Bone marrow smear; MGG-stained; 250×250 px
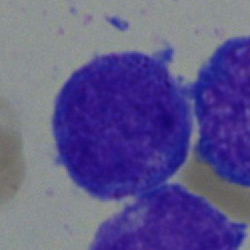

This is a blast cell.